Bone marrow smear — 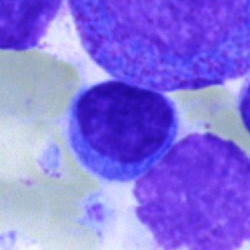
Morphology consistent with a lymphocyte.